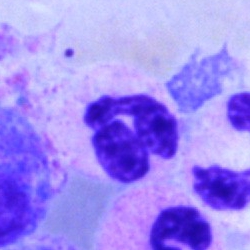Cell: segmented neutrophil.